Bone marrow smear — 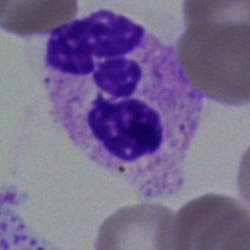

A polymorphonuclear neutrophil.